Bone marrow smear.
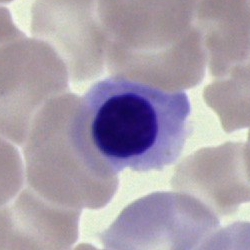 Showing a nucleated red cell.